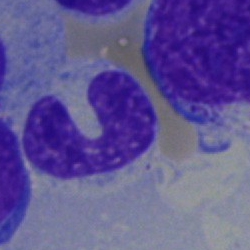

Neutrophil (band).